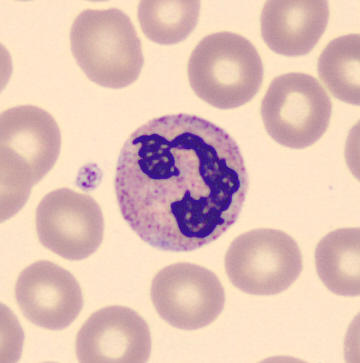
Cropped around one cell · peripheral blood smear. Morphology consistent with a polymorphonuclear neutrophil.